Bone marrow aspirate smear: 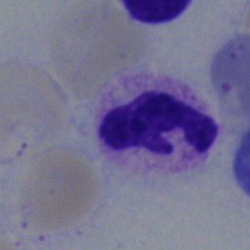
The cell shown is a polymorphonuclear neutrophil.